Bone marrow smear — 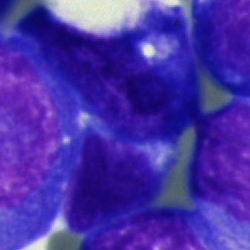
Blast cell.